Bone marrow aspirate smear: 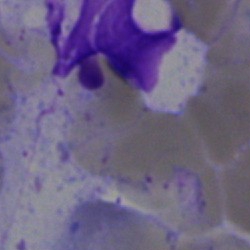Q: What is shown here?
A: This is an artefact.